Bone marrow smear.
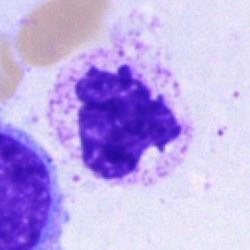

Polymorphonuclear neutrophil.